Bone marrow aspirate smear. Pappenheim-stained
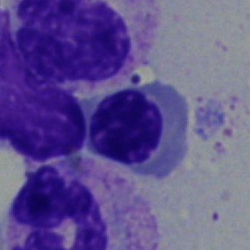

Cell = normoblast.